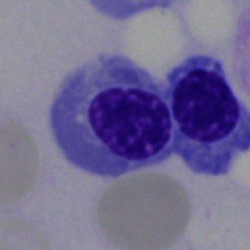 Morphology consistent with a normoblast.